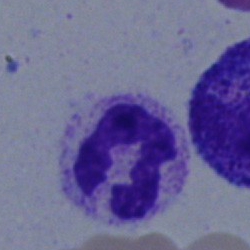Classification: neutrophil (segmented).